Bone marrow smear:
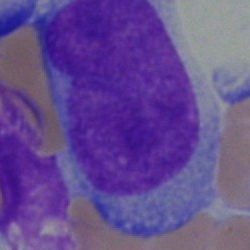

A blast cell.